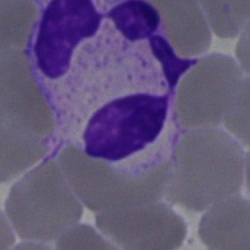

{"cell_type": "polymorphonuclear neutrophil", "lineage": "myeloid"}